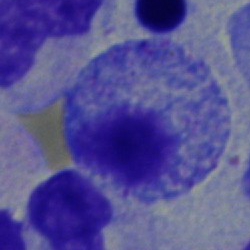 Q: Identify the cell.
A: This is a myelocyte.